Bone marrow aspirate smear:
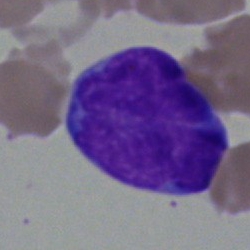
Morphological class — blast.